Romanowsky-type stain. Peripheral blood film.
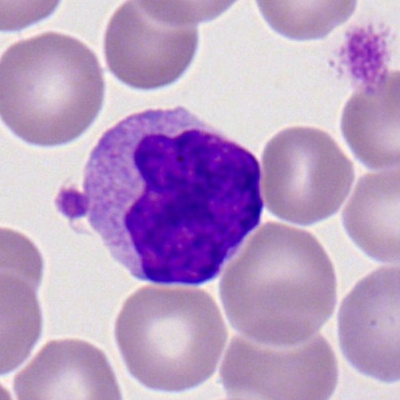Cell — lymphocyte.